Field centered on one cell · bone marrow aspirate smear · image size 250×250: 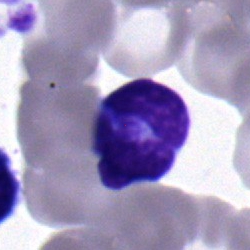Morphology consistent with a lymphocyte.